Bone marrow smear; 250×250.
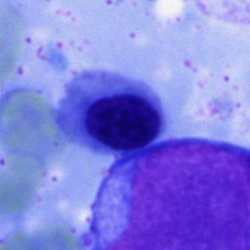

Q: Identify the cell.
A: This is a nucleated red blood cell.